40× objective, oil immersion · image size 250×250 · bone marrow aspirate smear: 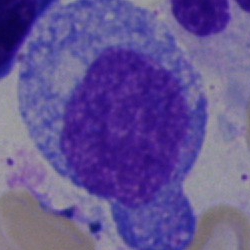
Cell = promyelocyte.